Peripheral blood film
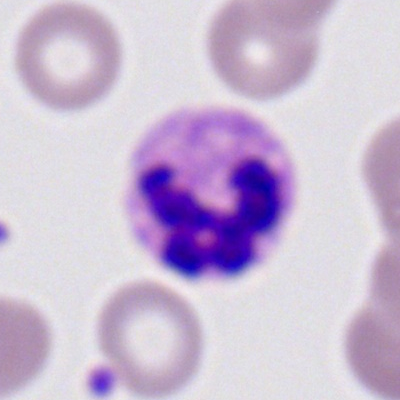

The cell shown is a polymorphonuclear neutrophil.